Field centered on one cell. Bone marrow aspirate smear. MGG-stained.
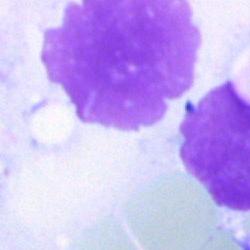 Q: What is shown here?
A: This is an artefact.